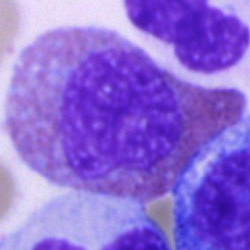Morphology → eosinophil.